Bone marrow smear: 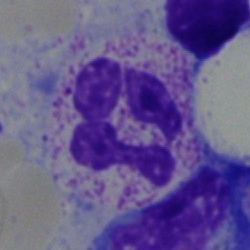 Impression — neutrophil (segmented).